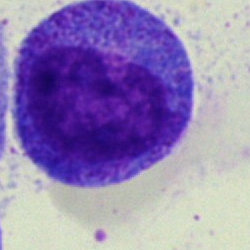

Morphological class: promyelocyte.